Bone marrow smear:
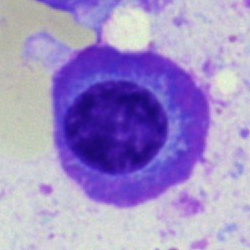Showing a plasmacyte.